Bone marrow aspirate smear
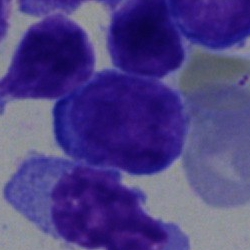Morphological class = blast.